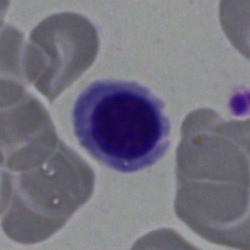

Cell — erythroblast.